Bone marrow aspirate smear — 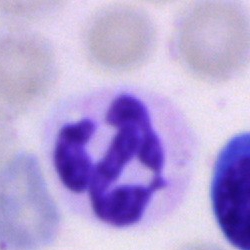 The cell shown is a segmented neutrophil.